250×250. Bone marrow smear: 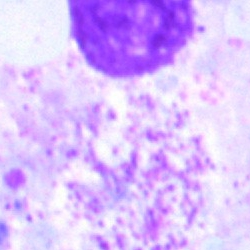
Q: What is shown here?
A: It is an artifact.